Bone marrow smear
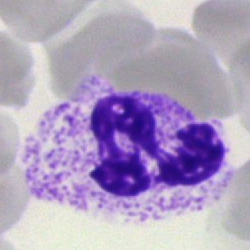 The morphological class is neutrophil (segmented).